Bone marrow smear. May-Grünwald-Giemsa stain:
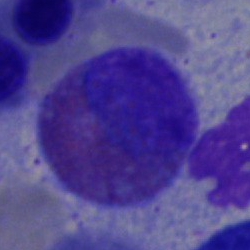The cell shown is an eosinophilic granulocyte.